40× objective, oil immersion · bone marrow smear: 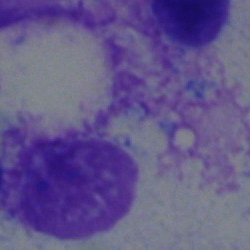
This is an artefact.